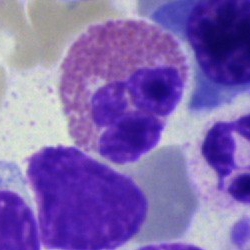 Eosinophil.